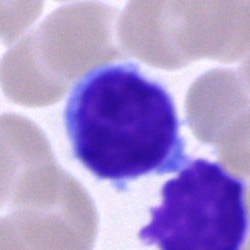Specimen: bone marrow smear.
Cell type: lymphocyte.
Lineage: lymphoid.